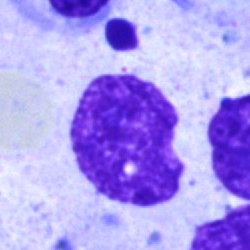The cell shown is an artifact.